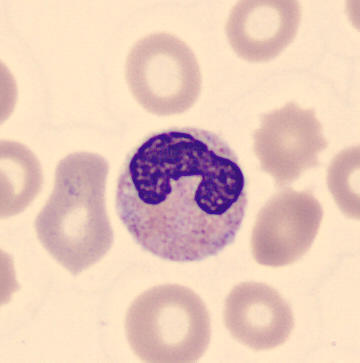 The cell shown is a neutrophil (band).